Cropped around one cell; bone marrow aspirate smear — 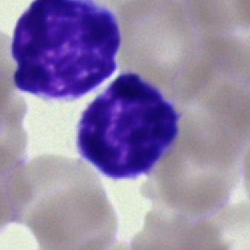Morphology consistent with a lymphocyte.